Bone marrow smear: 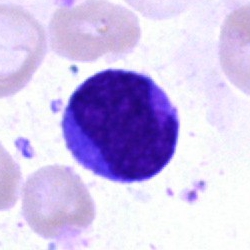Specimen: bone marrow aspirate smear.
Cell: blast.